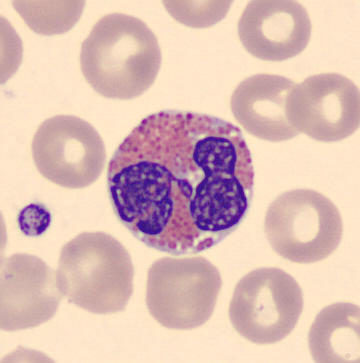

The cell type is eosinophil. Image: 360 by 363 pixels · peripheral blood film.